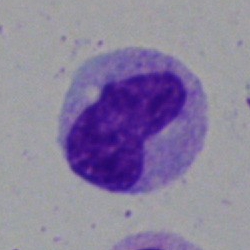
Single-cell crop from a bone marrow smear: stab cell.